Bone marrow smear. Cell of interest centered in the field:
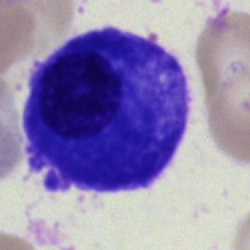Classification = plasmacyte.